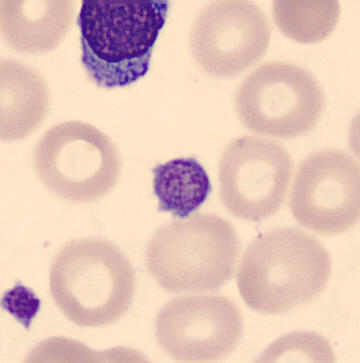Classification — platelet (thrombocyte). Image: Peripheral blood film; MGG-stained.